Cropped around one cell · bone marrow aspirate smear:
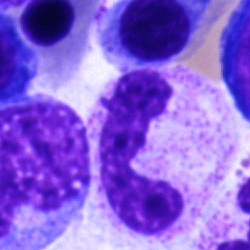Neutrophil (segmented).